Bone marrow smear.
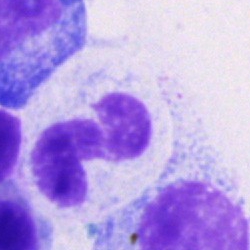

Cell — neutrophil (segmented).